Bone marrow aspirate smear: 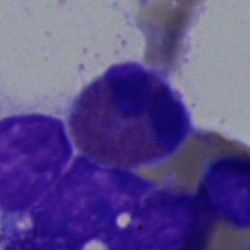Morphological class — eosinophil.